Bone marrow smear
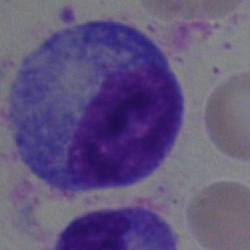

Morphological class: progranulocyte.